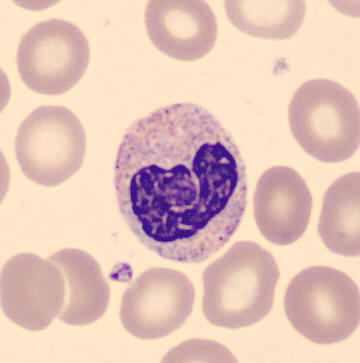
A stab cell on a peripheral blood smear.